Bone marrow smear.
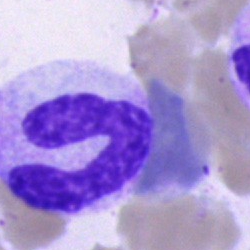

Band neutrophil.